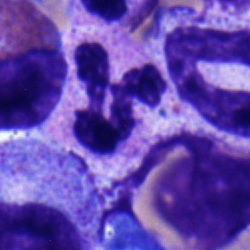 {"cell_type": "polymorphonuclear neutrophil"}